Bone marrow smear
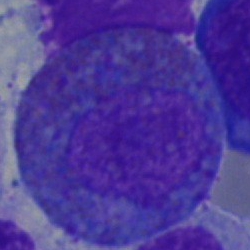

Classification: eosinophilic granulocyte.